250×250. Bone marrow aspirate smear.
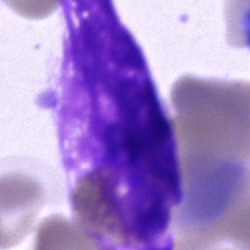 Morphological class — artefact.